Bone marrow smear — 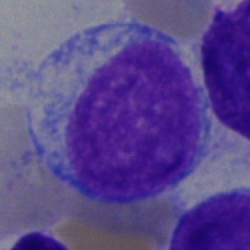 Cell type — blast.